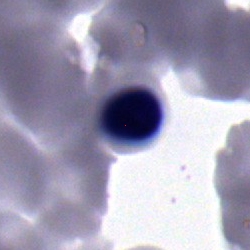
Morphology consistent with an erythroblast.